Bone marrow aspirate smear:
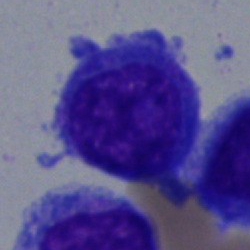Morphology consistent with a blast cell.